250×250 · bone marrow aspirate smear:
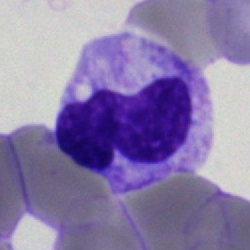

Cell type: segmented neutrophil.